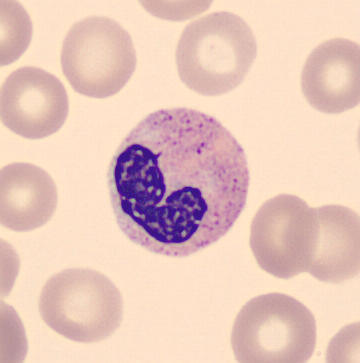 A neutrophil (band).

Acquisition: Peripheral blood film.